Bone marrow smear: 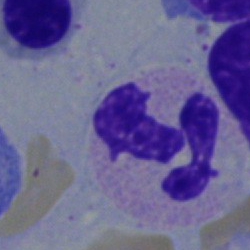

Q: What cell is this?
A: A neutrophil (segmented).